Bone marrow aspirate smear
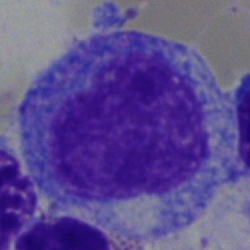 Q: What is the morphological classification of this cell?
A: This is a promyelocyte.